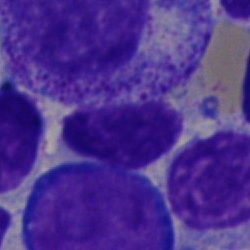The cell is lymphocyte.